250×250 px · bone marrow smear · May-Grünwald-Giemsa stain: 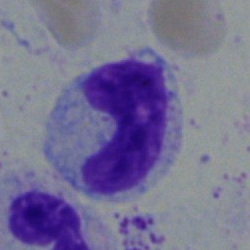
Morphology — neutrophil (band).